Bone marrow aspirate smear — 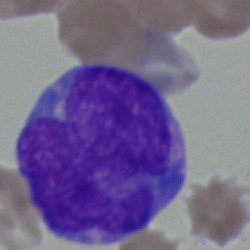

The cell shown is a blast.